May-Grünwald-Giemsa/Pappenheim stain. Bone marrow smear: 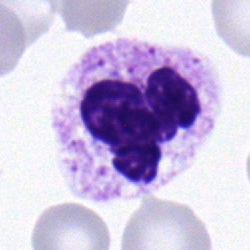

Cell type: polymorphonuclear neutrophil.